Bone marrow smear: 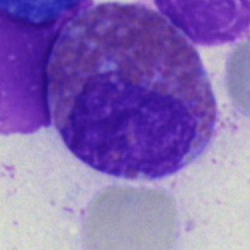The cell shown is an eosinophilic granulocyte.